Bone marrow aspirate smear: 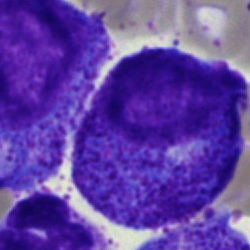 Q: What is shown here?
A: A progranulocyte.